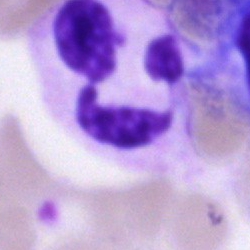

Specimen: bone marrow aspirate smear.
Morphological class: polymorphonuclear neutrophil.
Lineage: myeloid.